Single-cell crop; bone marrow smear
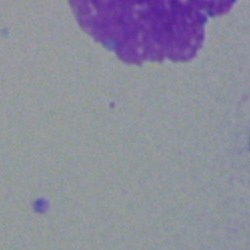This is an artefact.